Bone marrow smear: 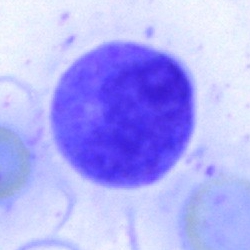 Q: What is the morphological classification of this cell?
A: It is an unidentifiable cell.